Brightfield, 40× oil-immersion objective · bone marrow smear.
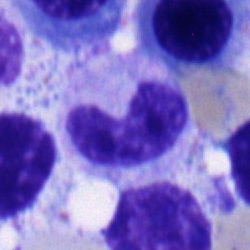

Q: What is the morphological classification of this cell?
A: Metamyelocyte.